Bone marrow smear:
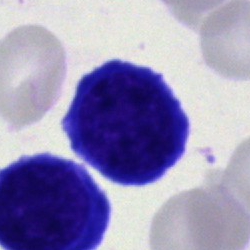
Specimen: bone marrow aspirate smear.
Cell type: lymphocyte.
Lineage: lymphoid.